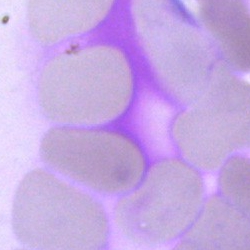

Morphology → artifact.